40× oil immersion; MGG-stained; bone marrow aspirate smear
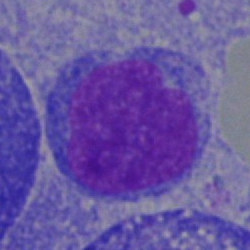Specimen: bone marrow smear.
Morphological class: blast.